Brightfield microscopy, 40× oil immersion. Bone marrow smear. Cell of interest centered in the field: 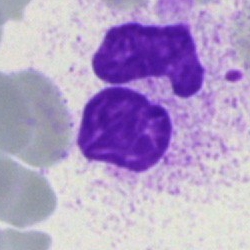

Segmented neutrophil.